Bone marrow aspirate smear
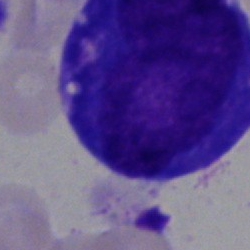 Impression — blast cell.